Bone marrow smear; Pappenheim-stained:
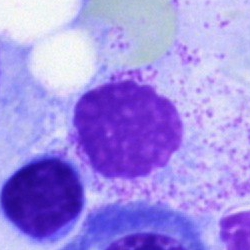

Cell at the center identified as an artifact.